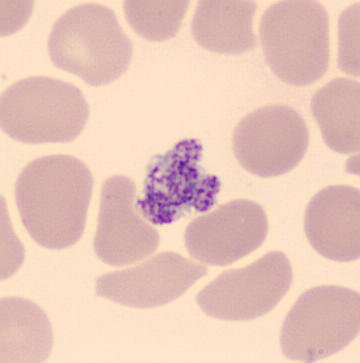 Imaged on a CellaVision DM96 analyser; image size 360×363.

Specimen: peripheral blood film.
Morphological class: platelet (thrombocyte).